Bone marrow smear — 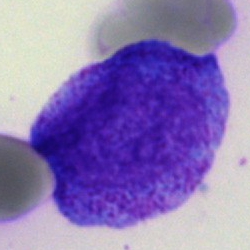

Showing a promyelocyte.